Peripheral blood film; cell of interest centered in the field; 100× objective, oil immersion — 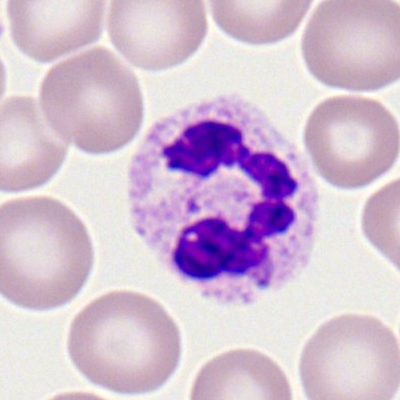
This is a segmented neutrophil.